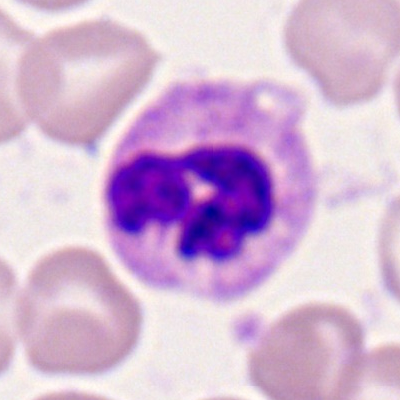
Morphological class: polymorphonuclear neutrophil.